Bone marrow aspirate smear: 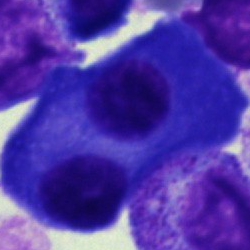
Morphology consistent with a plasma cell.